Peripheral blood film — 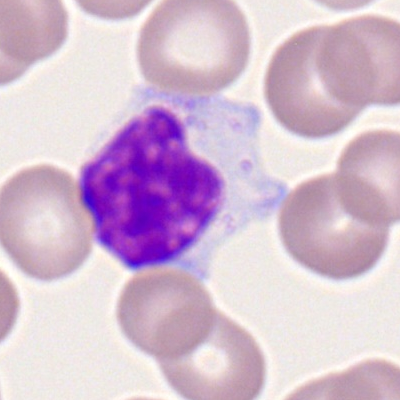 Morphological class — typical lymphocyte.